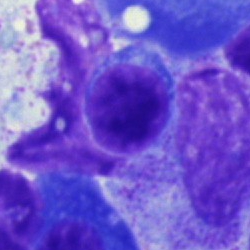
Impression — lymphocyte.